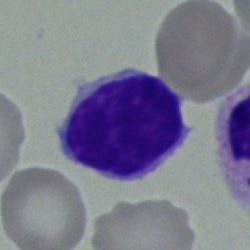Single-cell crop from a bone marrow smear: lymphocyte.